Bone marrow aspirate smear; Pappenheim-stained
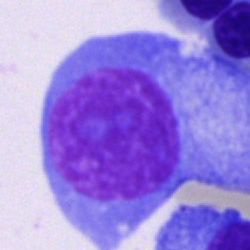This is a plasmacyte.